Bone marrow aspirate smear
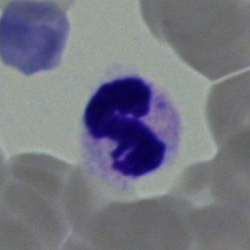Impression — band-form neutrophil.